Bone marrow aspirate smear:
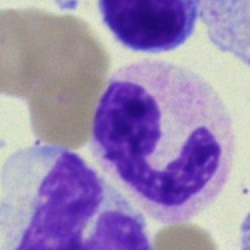Cell at the center identified as a neutrophil (segmented).